Bone marrow aspirate smear
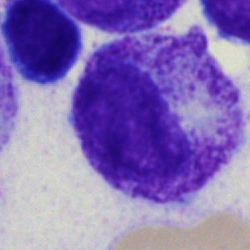 Specimen: bone marrow smear.
Cell: promyelocyte.